Bone marrow aspirate smear — 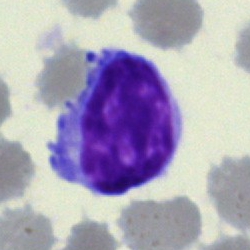 This is a lymphocyte.